Bone marrow smear. 40× oil immersion — 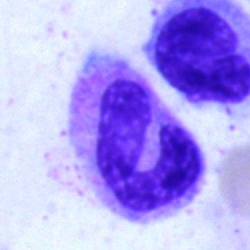Morphology consistent with a band neutrophil.